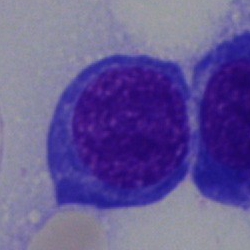
Q: What type of cell is this?
A: This is a nucleated red blood cell.